Cell of interest centered in the field. Image size 250×250. Bone marrow aspirate smear — 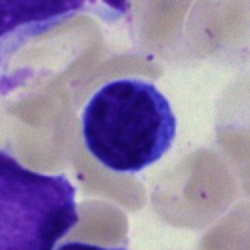

Impression — lymphocyte.